250×250 · bone marrow smear:
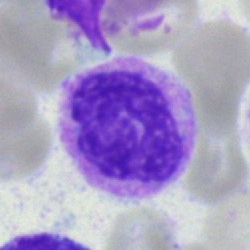 Morphological class — polymorphonuclear neutrophil.